Bone marrow aspirate smear
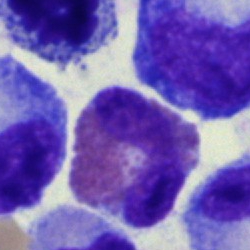Morphology — eosinophil.